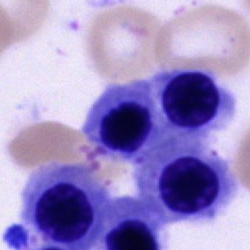 A nucleated red cell.